Bone marrow smear: 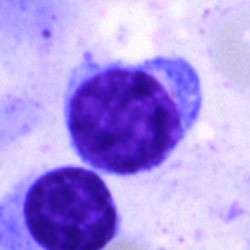

Classification — lymphocyte.